May-Grünwald-Giemsa stain · field centered on one cell · bone marrow smear:
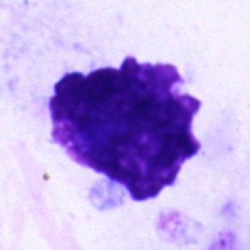Q: What is shown here?
A: An artefact.